100× oil immersion, 14.14 px/µm. Peripheral blood film — 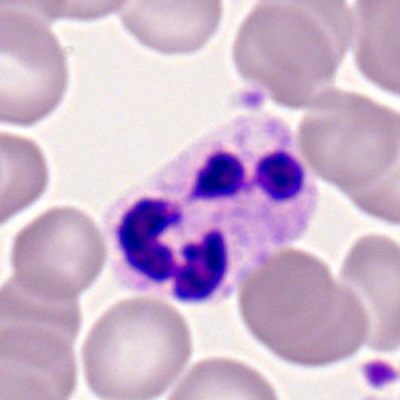 Q: Which cell type is shown here?
A: This is a neutrophil (segmented).